Bone marrow smear
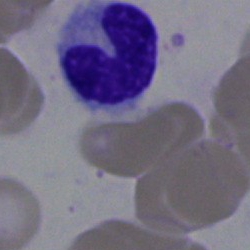
Q: What cell is this?
A: Neutrophil (band).